Bone marrow smear
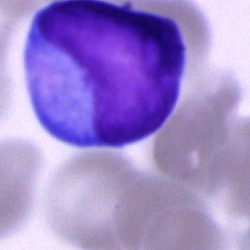
Impression — blast.